MGG-stained. Bone marrow smear.
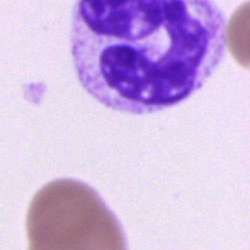 Morphology consistent with a segmented neutrophil.